250 by 250 pixels; brightfield, 40× oil-immersion objective; bone marrow aspirate smear: 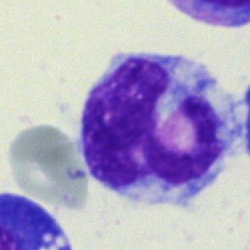The cell shown is a monocyte.